Pappenheim-stained; bone marrow smear; 250 by 250 pixels — 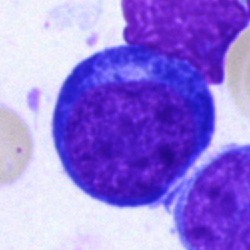
Impression — proerythroblast.